Bone marrow smear. Image size 250×250: 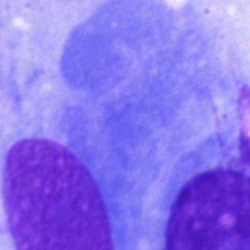 A plasma cell.